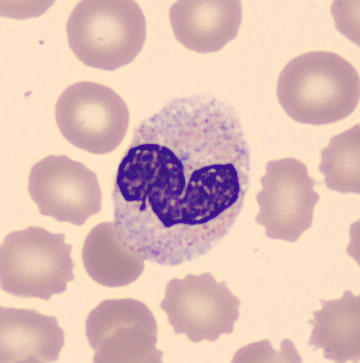

Peripheral blood smear showing a band neutrophil.